Bone marrow aspirate smear — 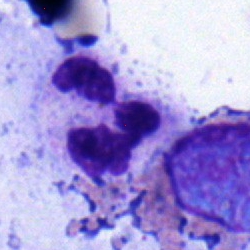Classification: segmented neutrophil.